Bone marrow smear; cell of interest centered in the field; May-Grünwald-Giemsa stain — 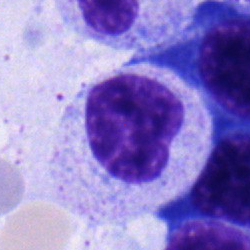 Specimen: bone marrow aspirate smear.
Morphological class: myelocyte.
Lineage: myeloid.